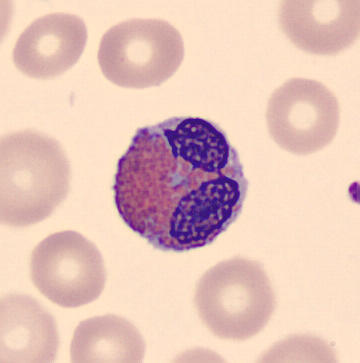 {"cell_type": "eosinophil", "lineage": "myeloid"}